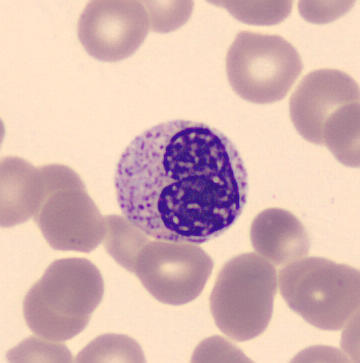

Q: Identify the cell.
A: This is a metamyelocyte.